Bone marrow aspirate smear:
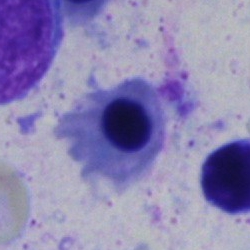Showing a normoblast.